May-Grünwald-Giemsa stain; bone marrow aspirate smear.
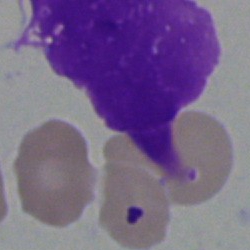
Morphology → artifact.